250×250 px. Bone marrow aspirate smear:
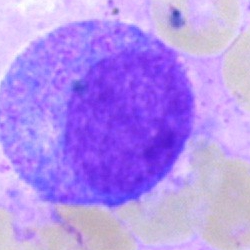 Cell at the center identified as a progranulocyte.